Bone marrow aspirate smear: 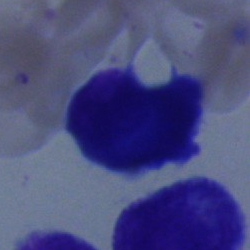 This is an artefact.